400×400 px; peripheral blood smear.
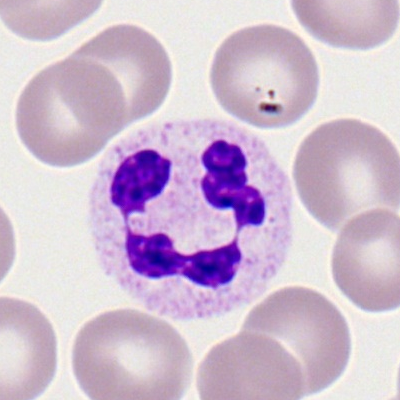A polymorphonuclear neutrophil.